Field centered on one cell · MGG-stained · bone marrow smear
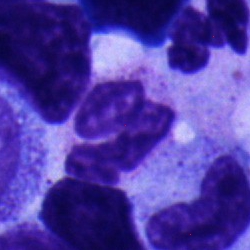 Specimen: bone marrow smear.
Cell type: segmented neutrophil.
Lineage: myeloid.